400×400 px · peripheral blood smear:
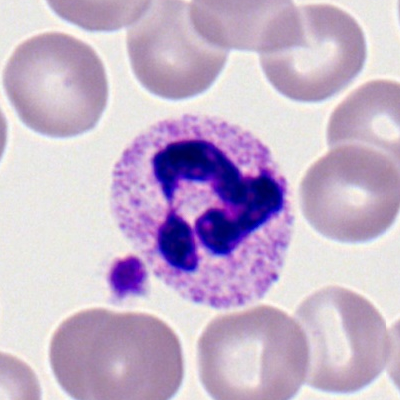
Classification = polymorphonuclear neutrophil.